MGG-stained · brightfield microscopy, 40× oil immersion · bone marrow smear:
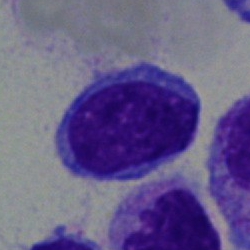 Specimen: bone marrow smear.
Cell: blast cell.